Peripheral blood smear. Field centered on one cell: 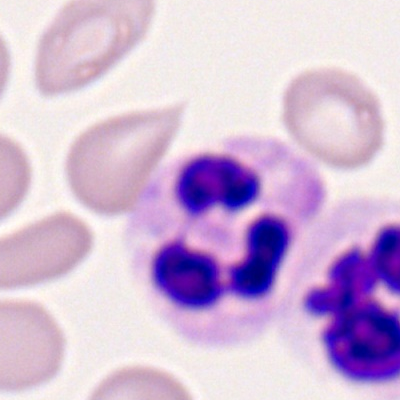
The cell is segmented neutrophil.